250 by 250 pixels; bone marrow aspirate smear; brightfield microscopy, 40× oil immersion: 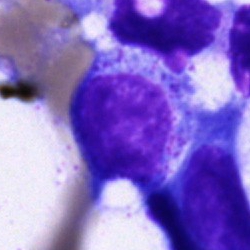

Classification: myelocyte.